Bone marrow aspirate smear.
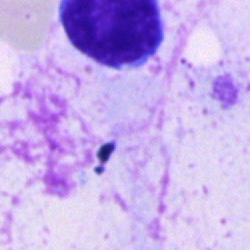
Artefact.